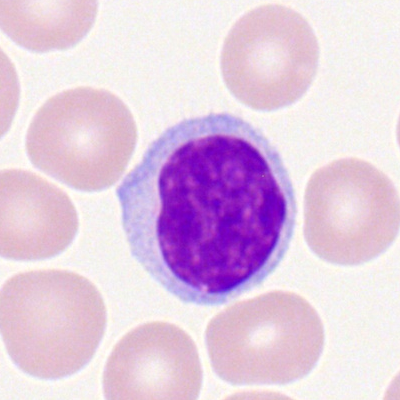The cell type is lymphocyte.